Bone marrow aspirate smear · cropped around one cell:
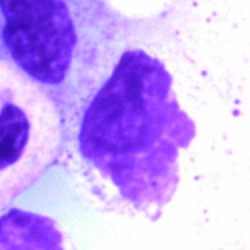

Classification — artifact.